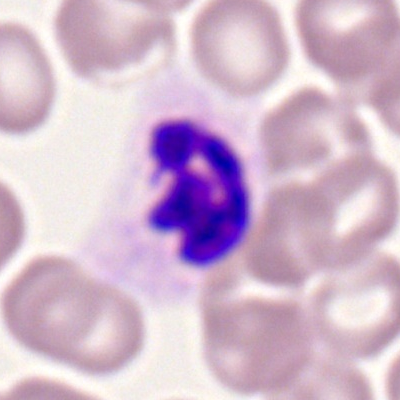 Specimen: peripheral blood film.
Morphological class: polymorphonuclear neutrophil.